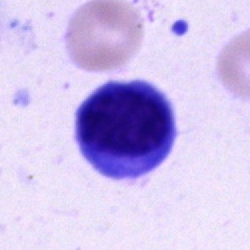 Morphology — lymphocyte.